Bone marrow aspirate smear · image size 250×250 · brightfield microscopy, 40× oil immersion.
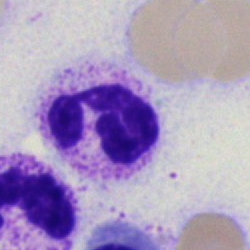This is a polymorphonuclear neutrophil.